Cell of interest centered in the field; bone marrow smear:
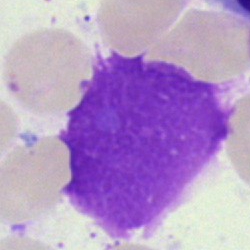

Classification: artefact.